Bone marrow smear: 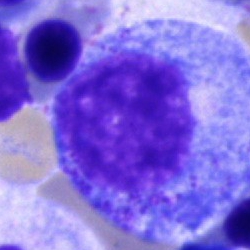Cell type — progranulocyte.